Bone marrow smear.
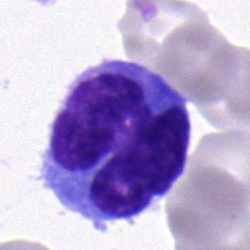 Cell type — monocyte.